Field centered on one cell. 40× objective, oil immersion. Bone marrow smear
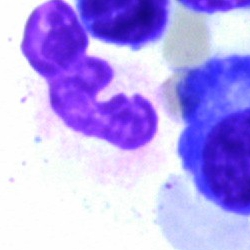Q: What is the morphological classification of this cell?
A: It is a segmented neutrophil.